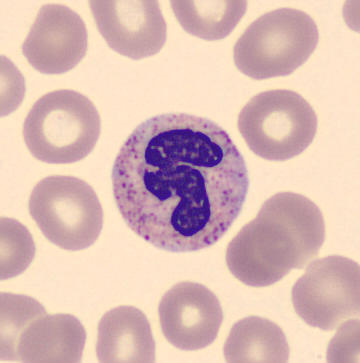

Peripheral blood film, cell at the center — neutrophil (segmented).